Peripheral blood film: 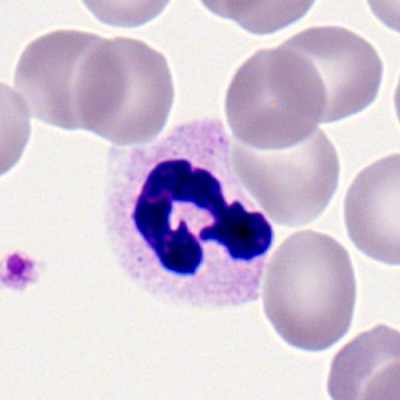

Cell: neutrophil (segmented).